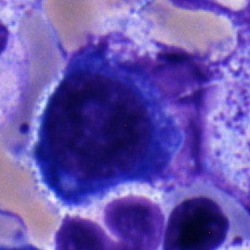

Bone marrow aspirate smear, cell at the center — normoblast.